250×250. Bone marrow aspirate smear: 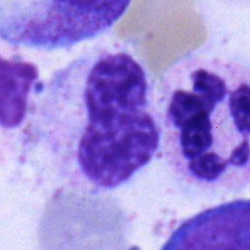
Q: What cell is this?
A: It is a stab cell.